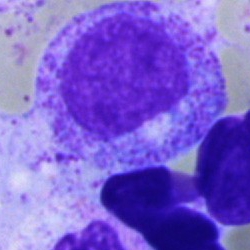
Q: Identify the cell.
A: A myelocyte.